Single-cell crop · bone marrow aspirate smear — 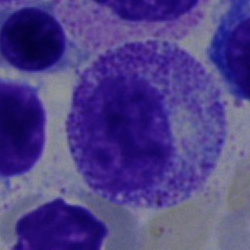Q: What cell is this?
A: This is a myelocyte.